Peripheral blood film · cropped around one cell — 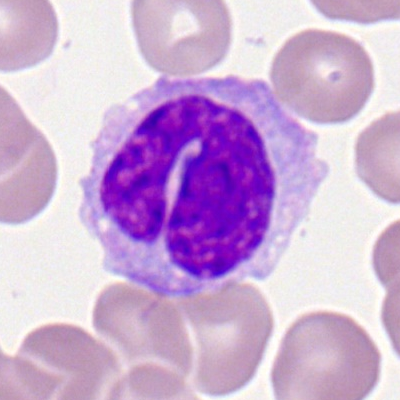
The cell type is monocyte.